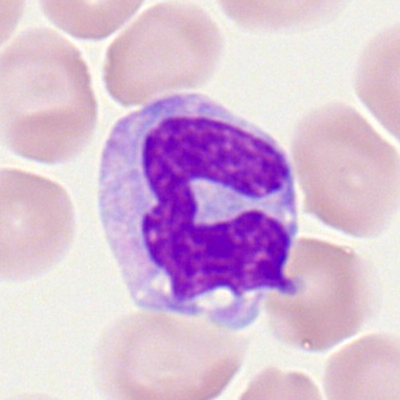 Single-cell crop from a peripheral blood smear: monocyte.